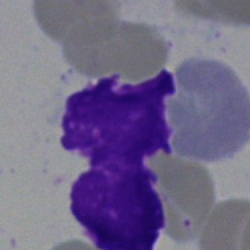
The classification is artifact.